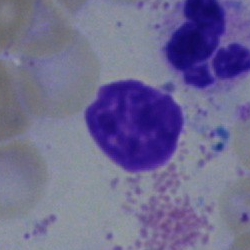

Segmented neutrophil.